Bone marrow smear. Image size 250×250.
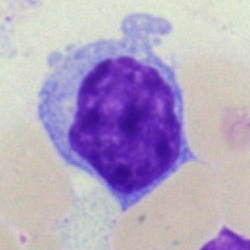This is a lymphocyte.